Bone marrow aspirate smear · May-Grünwald-Giemsa stain · 250×250 px:
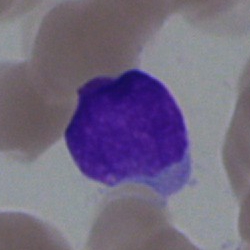 Cell — blast.